Bone marrow aspirate smear:
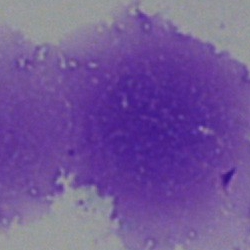 Cell: artifact.